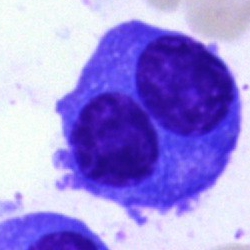 Specimen: bone marrow smear.
Cell: plasma cell.
Lineage: lymphoid.